Bone marrow smear: 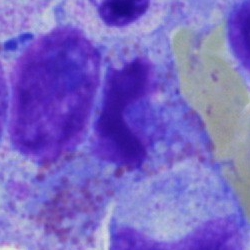 Impression — eosinophilic granulocyte.